Peripheral blood film · 100× oil immersion:
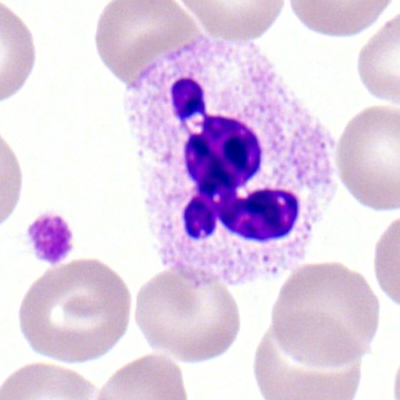

Classification: segmented neutrophil.